Bone marrow smear. 40× oil immersion.
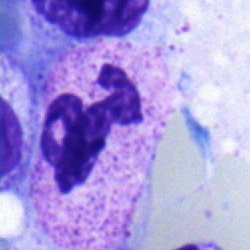
Impression — polymorphonuclear neutrophil.